250×250 px; bone marrow smear
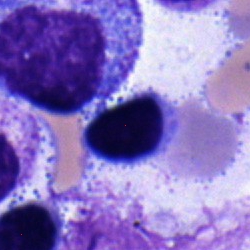
This is an erythroblast.